Bone marrow smear; MGG-stained: 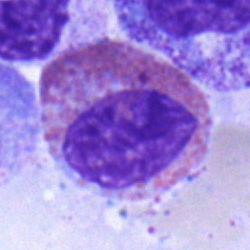 Impression — eosinophilic granulocyte.